Bone marrow aspirate smear:
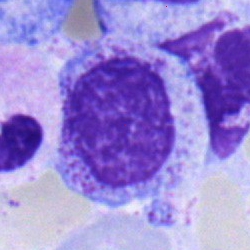

Morphology consistent with a myelocyte.